Bone marrow smear · image size 250×250.
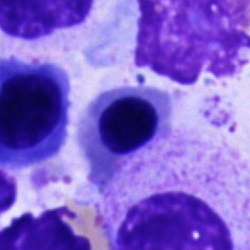Nucleated red cell.